250×250 px; cropped around one cell; bone marrow smear.
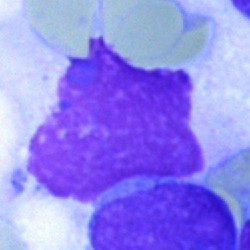

Specimen: bone marrow smear.
Cell: artifact.